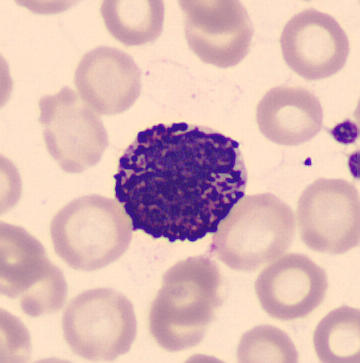
MGG-stained; image size 360×363; peripheral blood film.

Q: What cell is this?
A: A basophil.